Bone marrow smear:
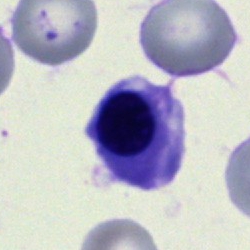

Cell type = erythroblast.